Bone marrow smear: 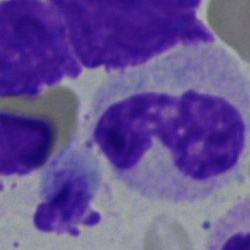The cell shown is a neutrophil (band).